Bone marrow smear: 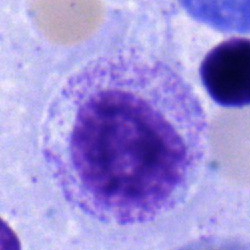Morphology — myelocyte.